Bone marrow aspirate smear:
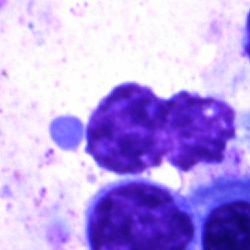
Classification = artefact.